Bone marrow smear. 40× objective, oil immersion. May-Grünwald-Giemsa/Pappenheim stain — 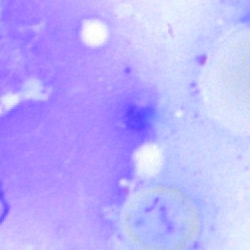 Q: What is shown here?
A: An artefact.